40× objective, oil immersion. Bone marrow smear:
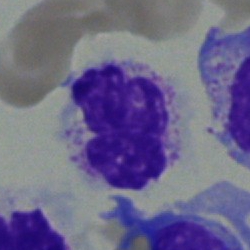
A polymorphonuclear neutrophil.